Bone marrow smear
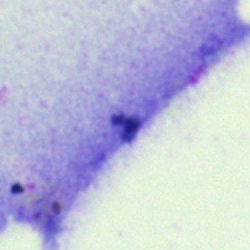Specimen: bone marrow smear.
Classification: artifact.